Bone marrow aspirate smear
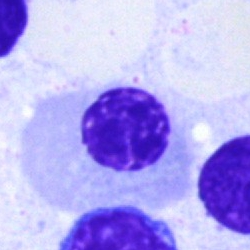 Cell: nucleated red cell.